Brightfield microscopy, 40× oil immersion · bone marrow aspirate smear · 250 by 250 pixels:
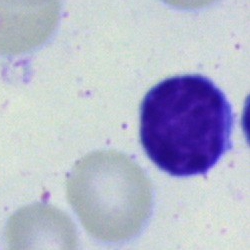
Showing a lymphocyte.